Peripheral blood film; M8 digital microscope (Precipoint), 100× oil immersion:
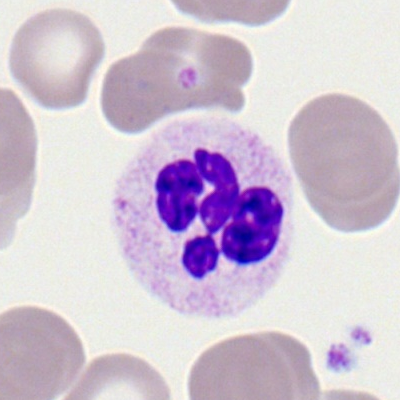Cell at the center identified as a neutrophil (segmented).